Cell of interest centered in the field · peripheral blood smear.
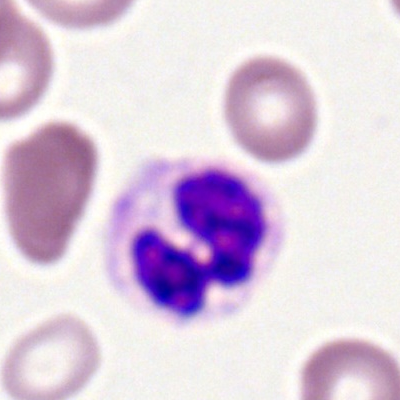 This is a segmented neutrophil.